Bone marrow aspirate smear:
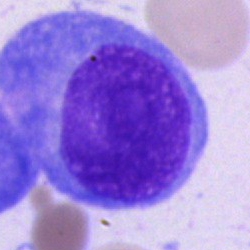Morphology consistent with a plasma cell.